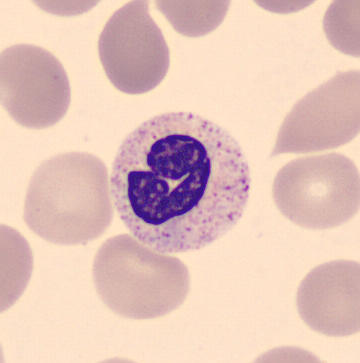{"cell_type": "band neutrophil", "lineage": "myeloid"}

Image: Peripheral blood smear.